Bone marrow smear. 250 by 250 pixels.
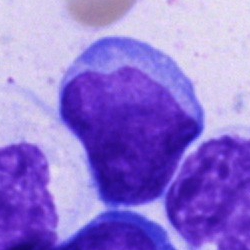 Morphology → blast cell.